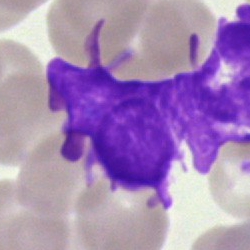
Impression — artefact.